Pappenheim-stained; bone marrow aspirate smear
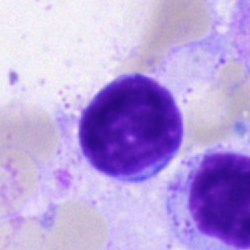

Cell = lymphocyte.